Bone marrow aspirate smear: 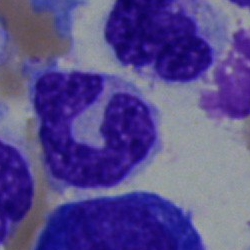 Morphological class — stab cell.